Bone marrow aspirate smear:
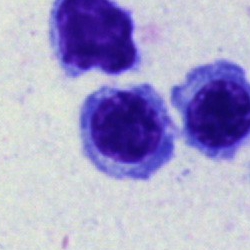Nucleated red blood cell.